MGG-stained. Bone marrow smear.
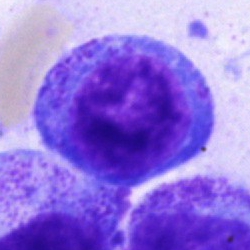
Showing a progranulocyte.